Bone marrow aspirate smear
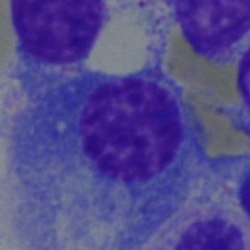 Q: What is shown here?
A: This is a plasma cell.